Bone marrow aspirate smear. MGG-stained: 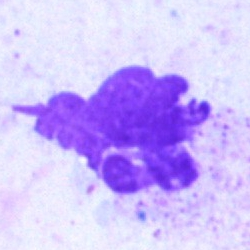
Q: What is shown here?
A: An artifact.